Brightfield microscopy, 40× oil immersion. Single-cell crop. Bone marrow smear
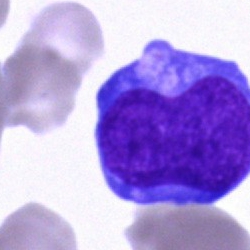 {"cell_type": "blast"}